Bone marrow smear.
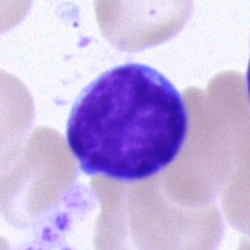
Lymphocyte.